Bone marrow smear; cropped around one cell: 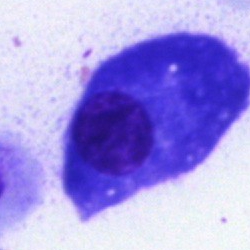

Impression → plasmacyte.